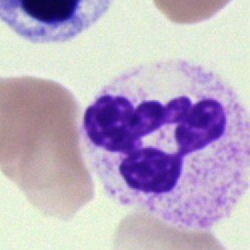Specimen: bone marrow aspirate smear.
Cell type: segmented neutrophil.
Lineage: myeloid.